Pappenheim-stained · bone marrow aspirate smear.
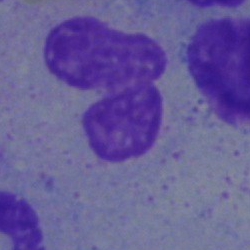
Q: Which cell type is shown here?
A: It is a neutrophil (band).